Bone marrow aspirate smear — 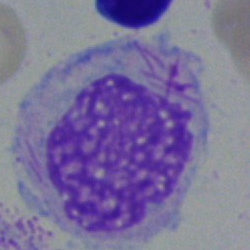Morphology consistent with a cell with bundled Auer rods.